Peripheral blood film; image size 400×400 — 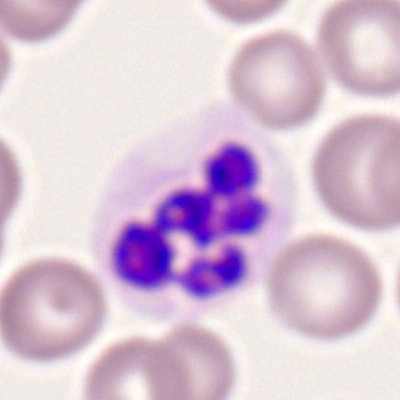Impression — segmented neutrophil.